Bone marrow smear · brightfield microscopy, 40× oil immersion · cell of interest centered in the field.
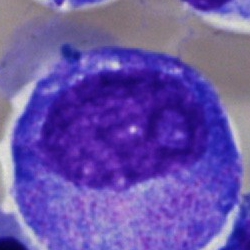
A progranulocyte.